Bone marrow aspirate smear; MGG-stained: 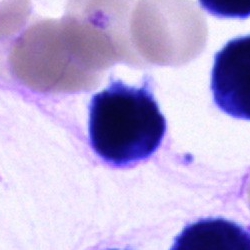
Specimen: bone marrow smear.
Cell: unidentifiable cell.